Bone marrow aspirate smear; brightfield microscopy, 40× oil immersion: 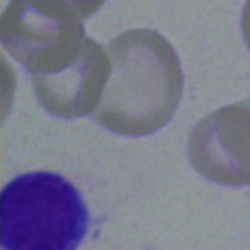Cell type = lymphocyte.